Bone marrow smear:
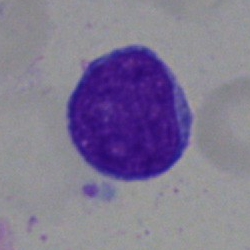

A lymphocyte.